Bone marrow smear.
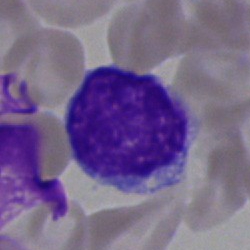

Specimen: bone marrow aspirate smear.
Cell: lymphocyte.
Lineage: lymphoid.